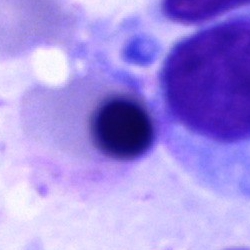 A nucleated red cell.